Bone marrow smear: 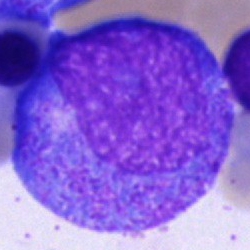

{"cell_type": "progranulocyte"}